40× objective, oil immersion. Bone marrow smear: 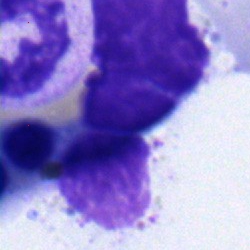

Morphology consistent with a nucleated red blood cell.